Bone marrow aspirate smear. 40× objective, oil immersion:
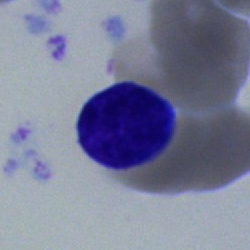
Morphology consistent with a lymphocyte.